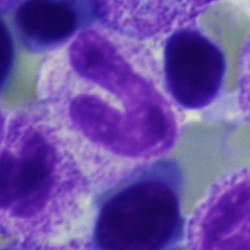Impression → band neutrophil.